Cell of interest centered in the field. Pappenheim-stained. Bone marrow smear
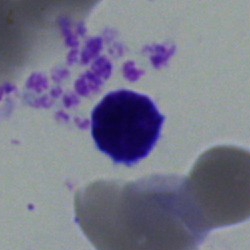 Specimen: bone marrow smear.
Classification: lymphocyte.